400×400. Peripheral blood film — 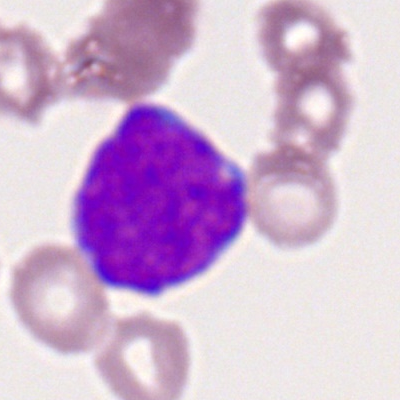

Myeloblast.